Peripheral blood smear; 100× objective, oil immersion
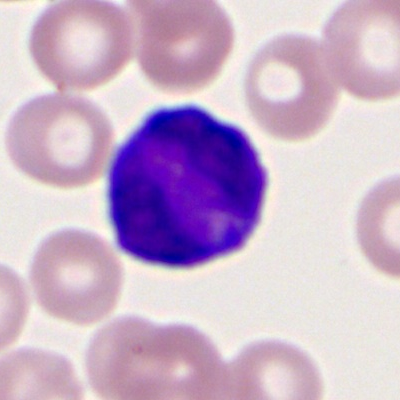 Impression → myeloblast.